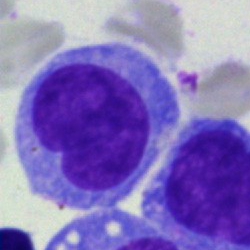 Cell at the center identified as a monocyte.